Peripheral blood film — 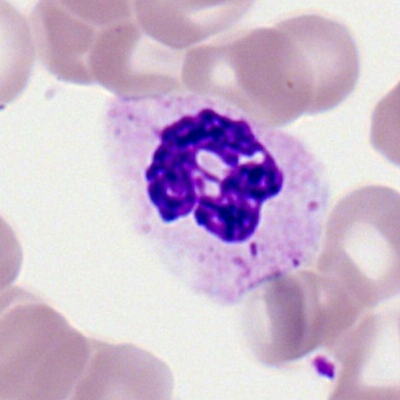
A neutrophil (segmented).